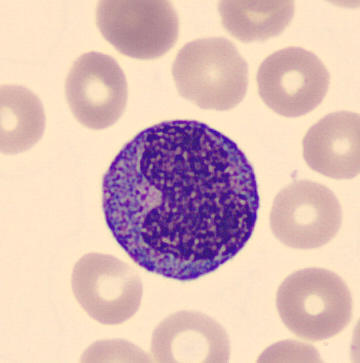

360×363. Specimen: peripheral blood film.
Cell type: metamyelocyte.
Lineage: myeloid.